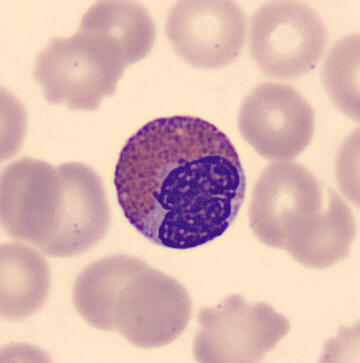 Image: Image size 360×363. Peripheral blood film. Identified as an eosinophilic granulocyte.